Bone marrow aspirate smear.
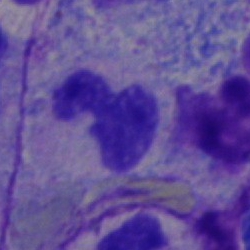

The cell is segmented neutrophil.